Peripheral blood film
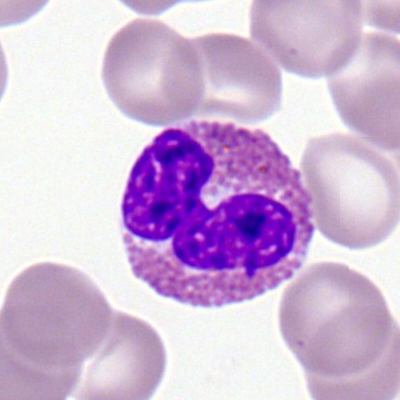{"cell_type": "eosinophilic granulocyte", "lineage": "myeloid"}